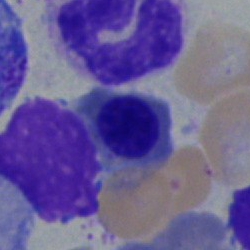

Erythroblast.